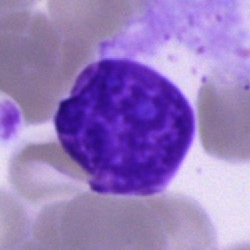

Morphology → artefact.